MGG-stained. Bone marrow aspirate smear. Brightfield, 40× oil-immersion objective
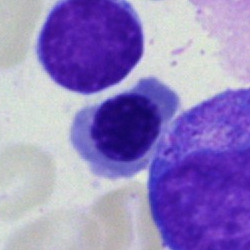
Showing a normoblast.